Bone marrow smear: 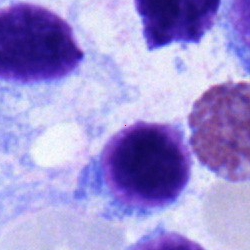

Morphological class = lymphocyte.